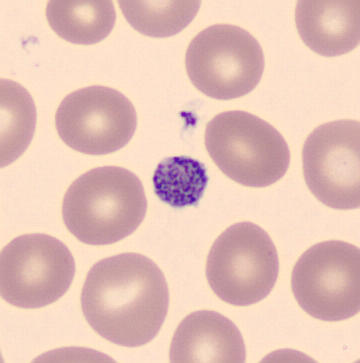 A platelet (thrombocyte) on a peripheral blood smear.